Brightfield, 40× oil-immersion objective; 250×250; bone marrow aspirate smear.
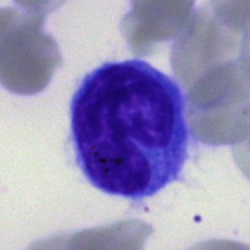 The cell shown is a monocyte.